Image size 250×250. Bone marrow aspirate smear: 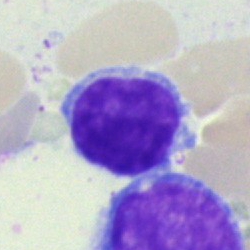 Cell type = lymphocyte.